100× oil immersion, 14.14 px/µm · peripheral blood film
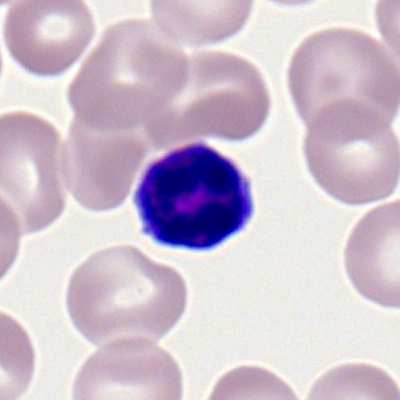Specimen: peripheral blood smear.
Morphological class: typical lymphocyte.